Bone marrow aspirate smear; Pappenheim-stained; 250×250:
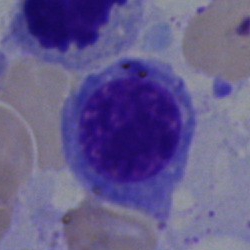The classification is nucleated red blood cell.